Bone marrow smear.
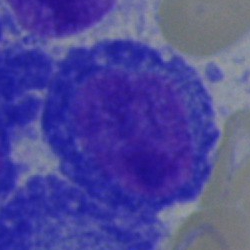 Classification: plasmacyte.